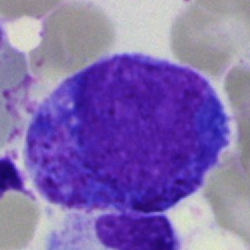{"cell_type": "promyelocyte"}